Bone marrow smear: 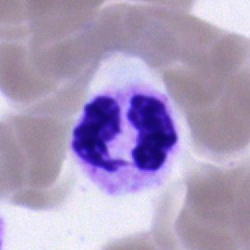
Impression → polymorphonuclear neutrophil.